Bone marrow smear; cropped around one cell; brightfield microscopy, 40× oil immersion.
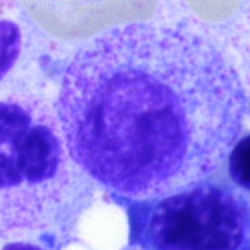

Q: Identify the cell.
A: This is a myelocyte.